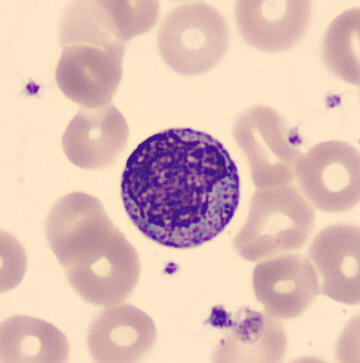Preparation: Peripheral blood film. Cell = myelocyte.